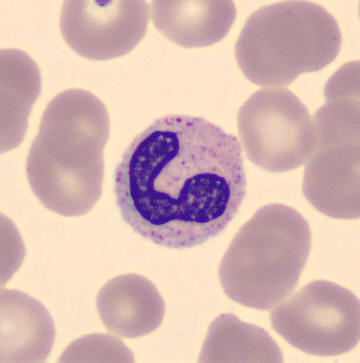

Peripheral blood film · CellaVision DM96 · MGG-stained. Morphological class = stab cell.